CellaVision DM96; single-cell crop; peripheral blood film
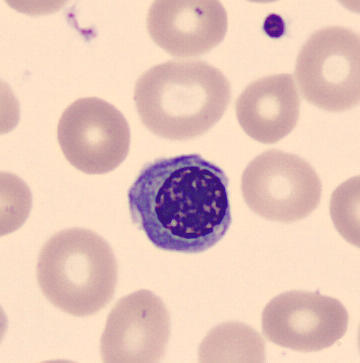 This is a nucleated red blood cell.